Bone marrow aspirate smear — 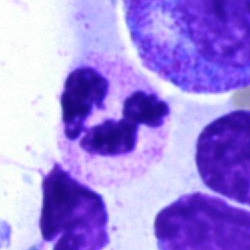Q: What is shown here?
A: This is a neutrophil (segmented).